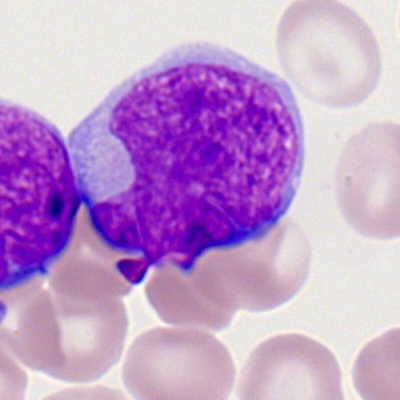

Q: What cell is this?
A: Myeloid blast.